Bone marrow aspirate smear:
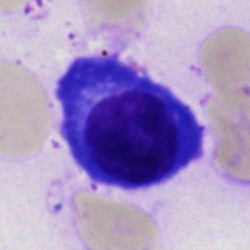 The cell shown is a plasmacyte.